Bone marrow aspirate smear.
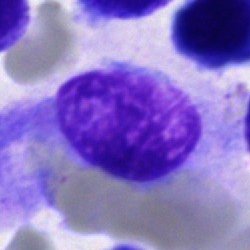 Q: What is shown here?
A: It is an artifact.